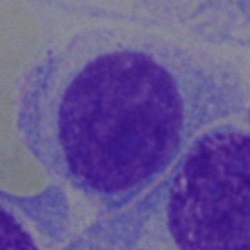 The morphological class is plasma cell.